Bone marrow smear · 40× oil immersion:
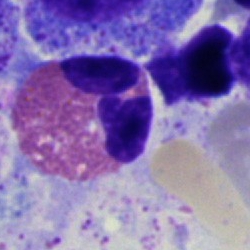

Morphological class: eosinophil.